Peripheral blood film; 400×400
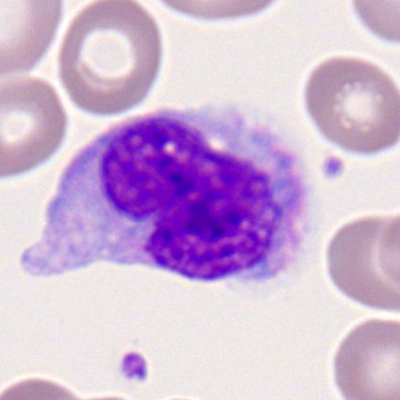 Showing a monocyte.